Bone marrow smear: 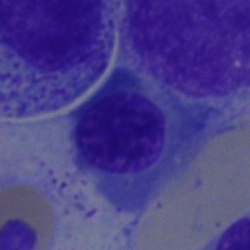 The classification is nucleated red cell.